Bone marrow smear — 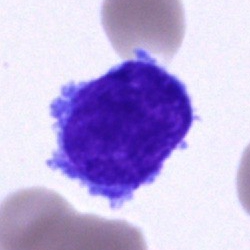 The classification is blast.